Cropped around one cell. Bone marrow smear
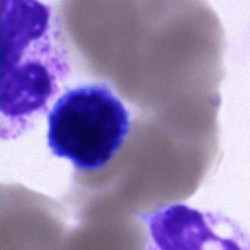 An unidentifiable cell.